Brightfield, 40× oil-immersion objective. May-Grünwald-Giemsa stain. Bone marrow aspirate smear:
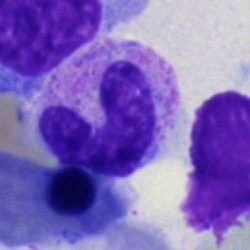

Morphology consistent with a neutrophil (band).